Peripheral blood film; May-Grünwald-Giemsa-stained.
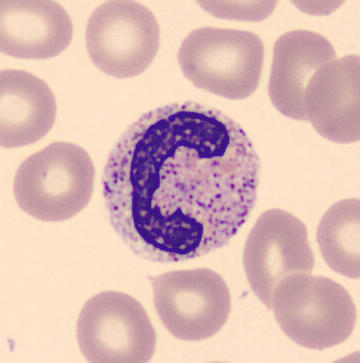
The morphological class is stab cell.